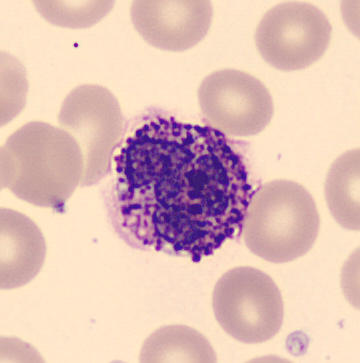{"cell_type": "basophilic granulocyte"}